Bone marrow smear. MGG-stained:
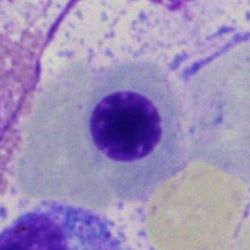 Cell at the center identified as a normoblast.